Bone marrow smear.
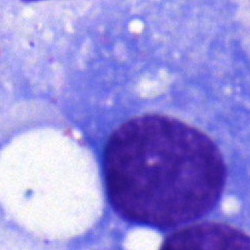 Morphological class: plasmacyte.